Bone marrow smear
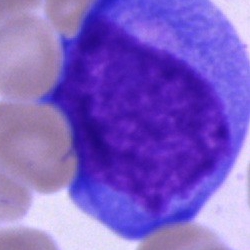Q: Identify the cell.
A: A blast.